MGG-stained · bone marrow aspirate smear · field centered on one cell: 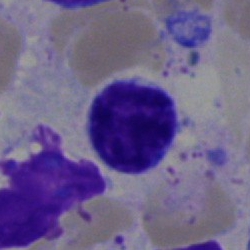
Morphology consistent with a lymphocyte.